Peripheral blood smear · 100× oil immersion, 14.14 px/µm · 400×400
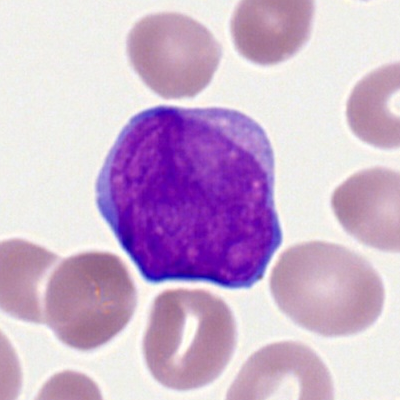
Myeloblast.